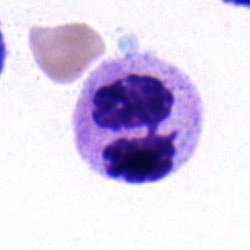 Morphological class = neutrophil (segmented).